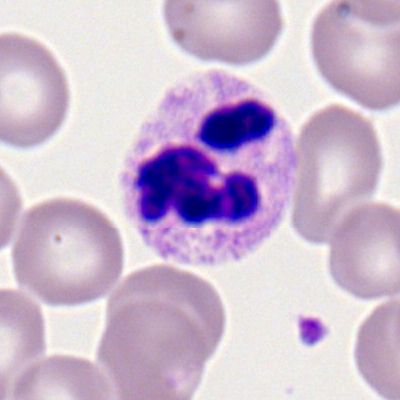 Impression → neutrophil (segmented).